Bone marrow smear
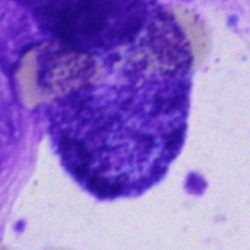

Artefact.